Bone marrow smear; 40× oil immersion:
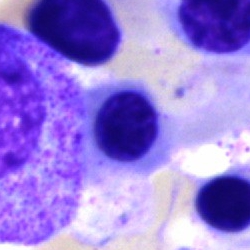 Q: Identify the cell.
A: Normoblast.